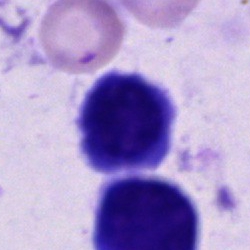
An unidentifiable cell.